Bone marrow smear
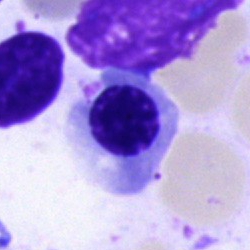

This is a normoblast.